Bone marrow smear · 250×250 · May-Grünwald-Giemsa/Pappenheim stain:
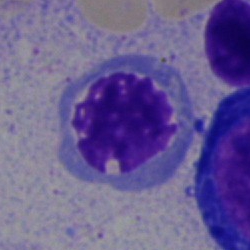Specimen: bone marrow aspirate smear.
Morphological class: erythroblast.
Lineage: erythroid.